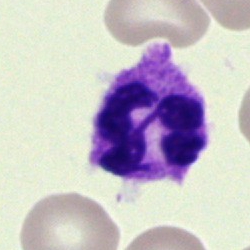

A polymorphonuclear neutrophil.